Bone marrow smear · cell of interest centered in the field: 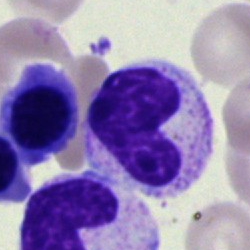Classification = stab cell.